Bone marrow smear — 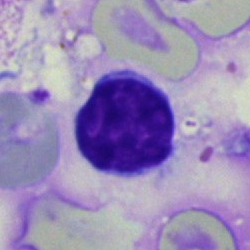A lymphocyte.